Bone marrow smear.
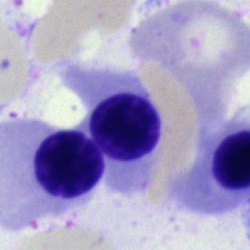Impression → nucleated red blood cell.